Bone marrow aspirate smear; single-cell crop: 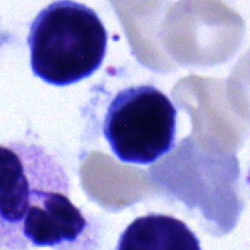Classification: lymphocyte.